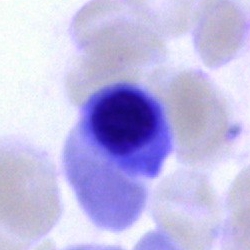
Classification = nucleated red blood cell.